Peripheral blood smear; 100× oil immersion
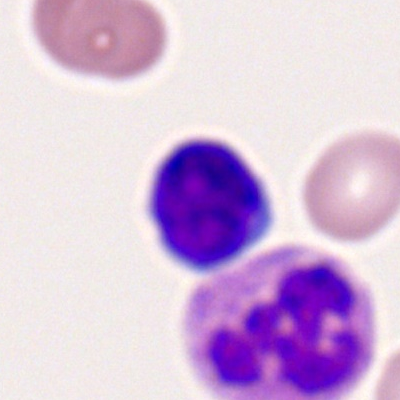
The cell shown is a typical lymphocyte.